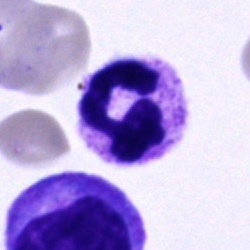
The classification is neutrophil (segmented).